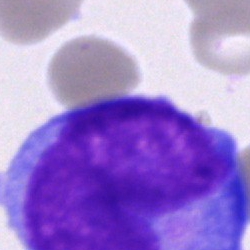

Classification — blast.